Bone marrow smear:
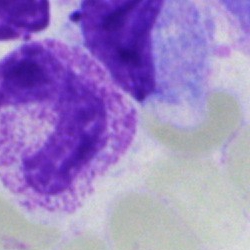Q: What is shown here?
A: This is a band-form neutrophil.